Bone marrow aspirate smear — 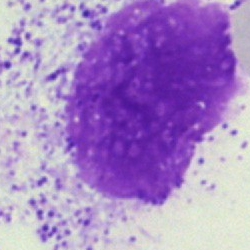

Specimen: bone marrow smear.
Morphological class: artefact.